Bone marrow aspirate smear.
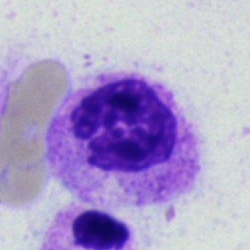Cell type — segmented neutrophil.